Peripheral blood film. 100× oil immersion: 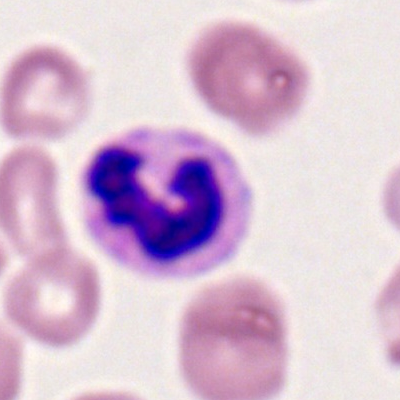 Impression — neutrophil (segmented).